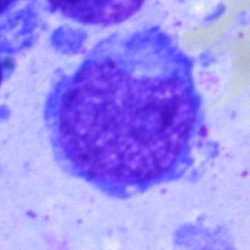 The cell type is blast cell.